Bone marrow aspirate smear.
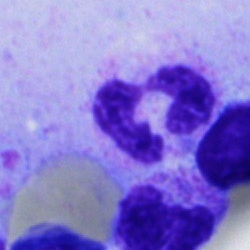 Neutrophil (segmented).